Image size 250×250 · bone marrow smear · cell of interest centered in the field:
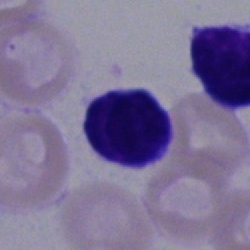 Specimen: bone marrow aspirate smear.
Classification: lymphocyte.
Lineage: lymphoid.